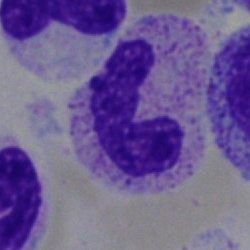This is a neutrophil (segmented).